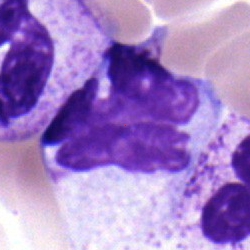
Cell = lymphocyte.